Peripheral blood film.
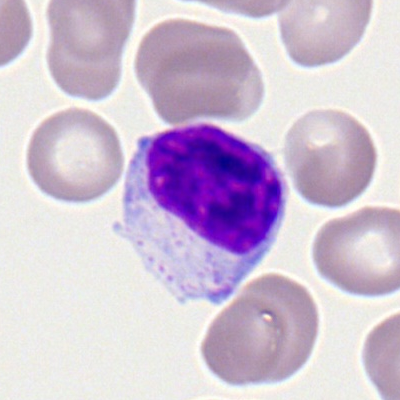 Q: What cell is this?
A: This is a lymphocyte.